Bone marrow smear:
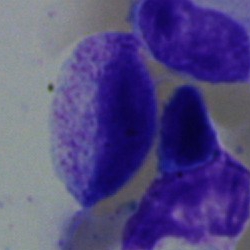 Specimen: bone marrow smear.
Cell: myelocyte.
Lineage: myeloid.